M8 digital microscope (Precipoint), 100× oil immersion; peripheral blood film
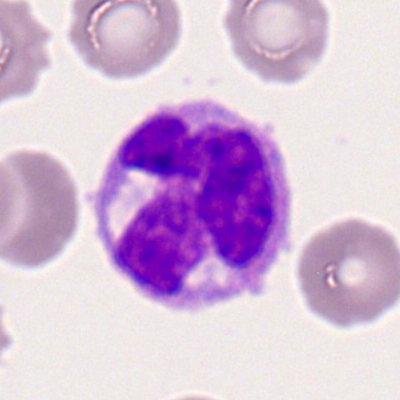 A monocyte.